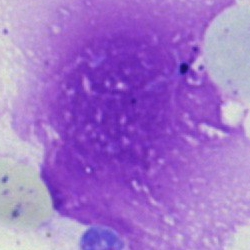

Cell at the center identified as an artifact.